Bone marrow aspirate smear
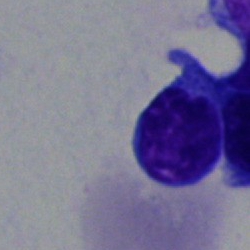

The cell is lymphocyte.